Bone marrow aspirate smear:
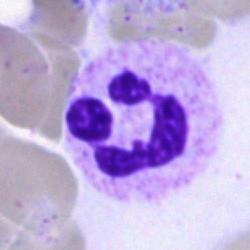Q: What cell is this?
A: This is a polymorphonuclear neutrophil.